Peripheral blood film
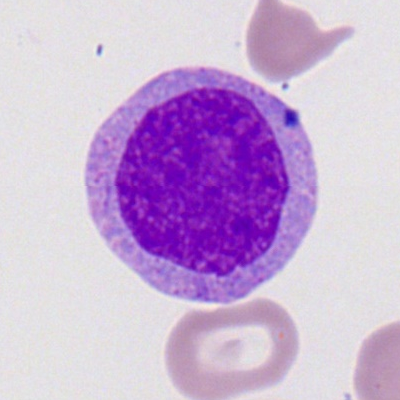
Cell = myeloid blast.